Bone marrow aspirate smear:
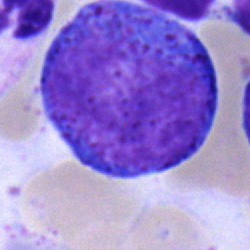The cell shown is a progranulocyte.